40× oil immersion · bone marrow aspirate smear
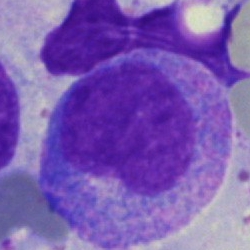 Morphological class = promyelocyte.